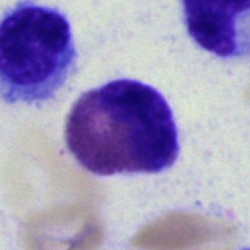

Showing a basophilic granulocyte.